Peripheral blood film.
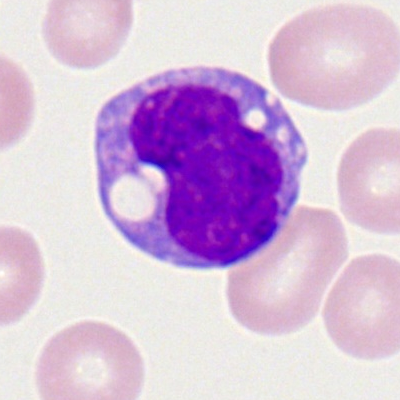
Monocyte.